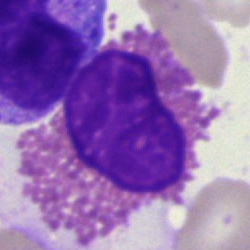Q: What cell is this?
A: An eosinophilic granulocyte.